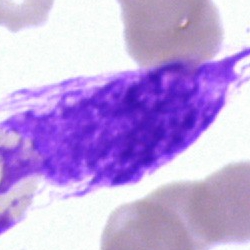

Bone marrow aspirate smear, cell at the center — artifact.